May-Grünwald-Giemsa stain · bone marrow smear · image size 250×250 — 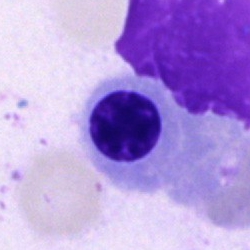A nucleated red cell.